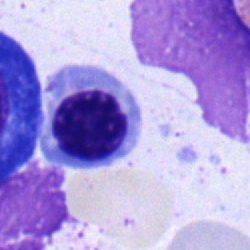

Impression — erythroblast.